Bone marrow smear.
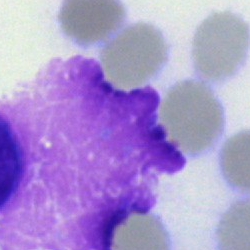Cell — artifact.